May-Grünwald-Giemsa/Pappenheim stain · bone marrow smear · field centered on one cell.
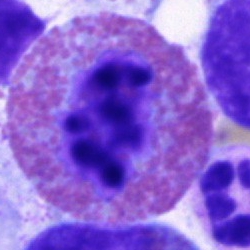 Impression → eosinophilic granulocyte.